Bone marrow aspirate smear:
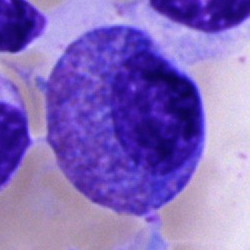 Eosinophil.